Bone marrow aspirate smear:
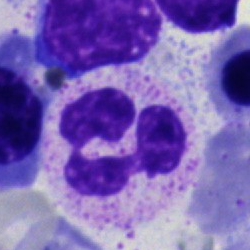Cell at the center identified as a polymorphonuclear neutrophil.